Bone marrow aspirate smear. Brightfield microscopy, 40× oil immersion — 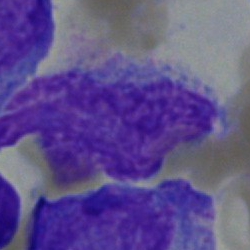Morphology → blast.